Bone marrow smear; 40× objective, oil immersion
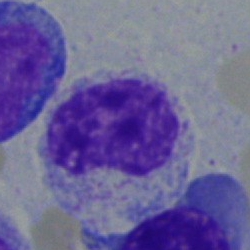 Q: What type of cell is this?
A: Metamyelocyte.